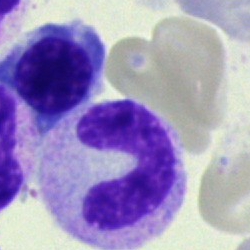 Cell at the center identified as a band-form neutrophil.